Bone marrow smear.
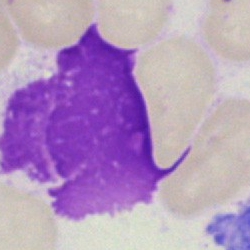
Classification — artefact.